Bone marrow aspirate smear:
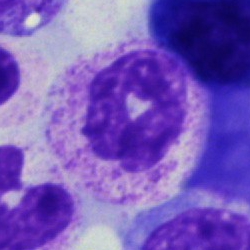

Cell type — polymorphonuclear neutrophil.